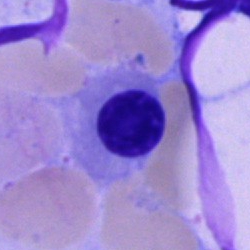
A normoblast.